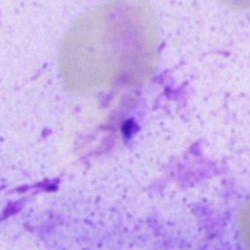

Cell — artefact.